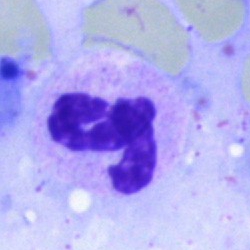 Q: What type of cell is this?
A: This is a polymorphonuclear neutrophil.